Bone marrow aspirate smear.
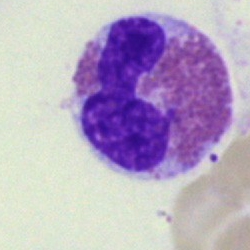
This is an eosinophilic granulocyte.